Peripheral blood smear · single-cell crop:
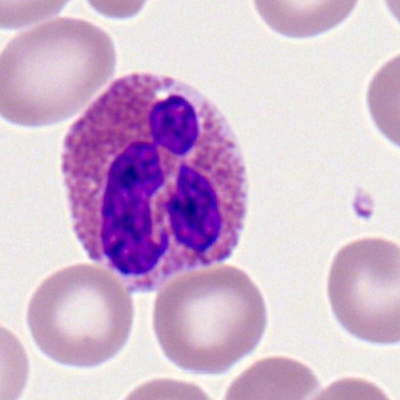
Eosinophil.